Bone marrow aspirate smear; Pappenheim-stained; cell of interest centered in the field: 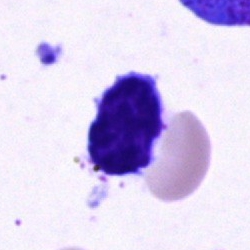The cell shown is a lymphocyte.